Bone marrow aspirate smear.
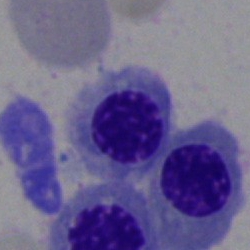Q: What type of cell is this?
A: Normoblast.